Bone marrow aspirate smear — 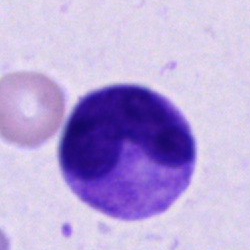

{"cell_type": "metamyelocyte", "lineage": "myeloid"}